Bone marrow aspirate smear. Brightfield microscopy, 40× oil immersion — 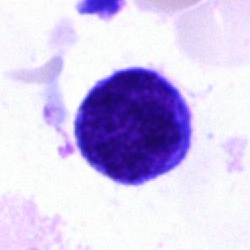

Specimen: bone marrow smear.
Classification: blast cell.